Brightfield, 100× oil-immersion objective · cropped around one cell · peripheral blood smear
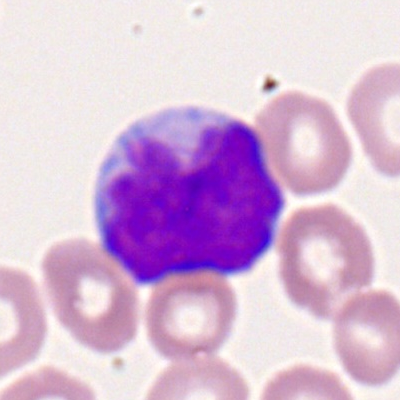 The cell shown is a myeloblast.